Bone marrow smear. 250 by 250 pixels. Field centered on one cell.
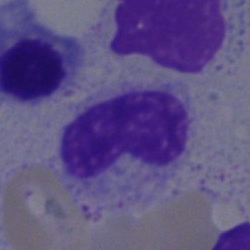

Morphology consistent with a band neutrophil.